Bone marrow smear
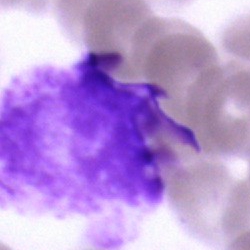
Cell at the center identified as an artifact.